Bone marrow aspirate smear; 40× oil immersion:
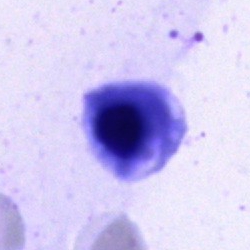Morphology → nucleated red blood cell.